Peripheral blood film.
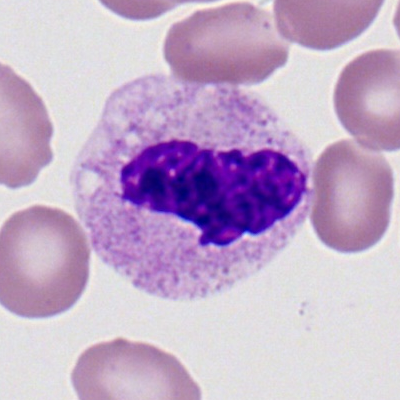
Polymorphonuclear neutrophil.